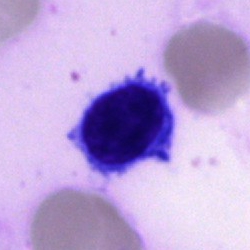

{"cell_type": "lymphocyte"}